Peripheral blood smear · brightfield, 100× oil-immersion objective · 400×400
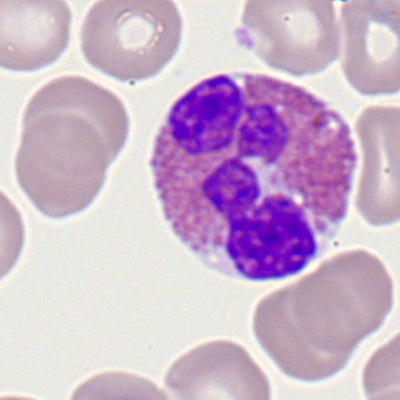
Q: What is shown here?
A: An eosinophil.